Bone marrow smear: 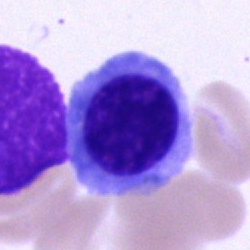 Specimen: bone marrow aspirate smear.
Morphological class: erythroblast.
Lineage: erythroid.